Bone marrow aspirate smear; 250×250 px.
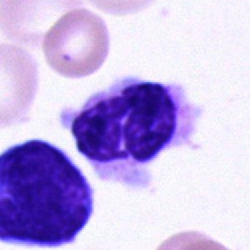
Q: Which cell type is shown here?
A: A neutrophil (segmented).